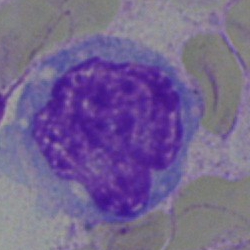 The cell shown is a monocyte.